Brightfield, 40× oil-immersion objective. Bone marrow aspirate smear:
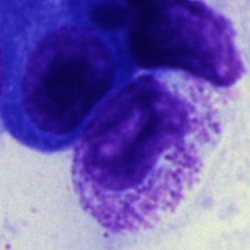
Impression → stab cell.